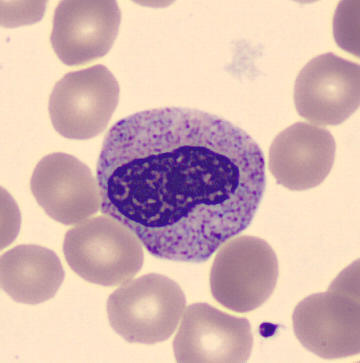

Peripheral blood film.

Q: What cell is this?
A: Metamyelocyte.